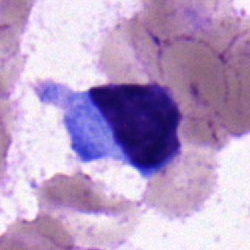 {"cell_type": "lymphocyte", "lineage": "lymphoid"}